Bone marrow aspirate smear: 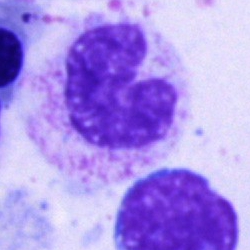
Impression → band-form neutrophil.